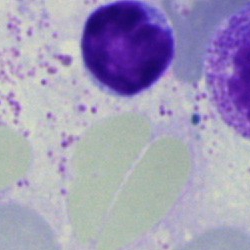

Impression → lymphocyte.